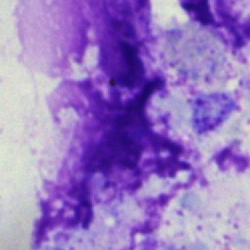Cell = artefact.